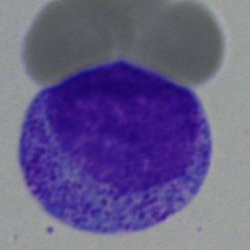
Q: What is the morphological classification of this cell?
A: This is a promyelocyte.